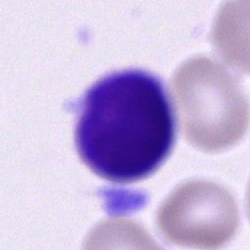 Specimen: bone marrow aspirate smear.
Morphological class: unidentifiable cell.